Bone marrow aspirate smear:
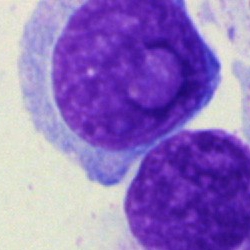
This is a blast.